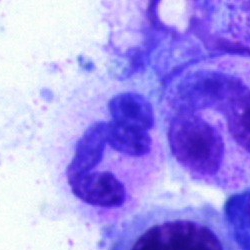
Morphology — segmented neutrophil.